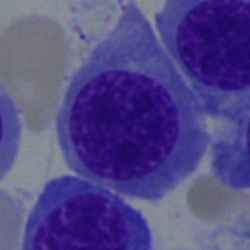 Cell — erythroblast.